Bone marrow aspirate smear:
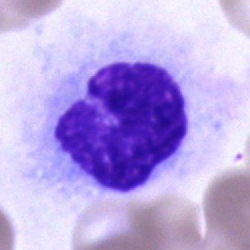

Cell type — unidentifiable cell.